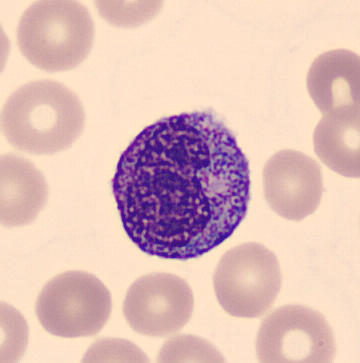Cell type = promyelocyte.